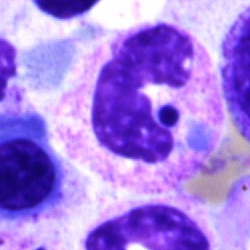

Impression → neutrophil (segmented).